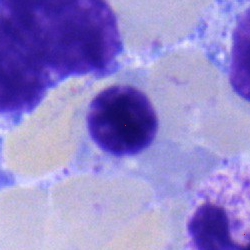 Showing an erythroblast.